Brightfield, 40× oil-immersion objective; bone marrow aspirate smear; May-Grünwald-Giemsa stain
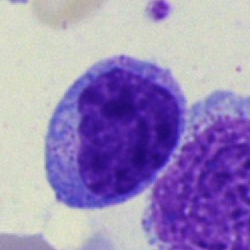

The cell type is blast.